Bone marrow aspirate smear; image size 250×250
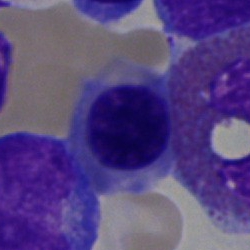Showing a nucleated red blood cell.